Bone marrow aspirate smear: 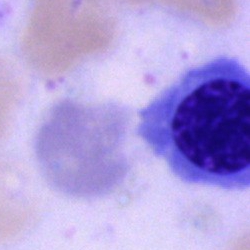 {"cell_type": "normoblast"}